Bone marrow aspirate smear:
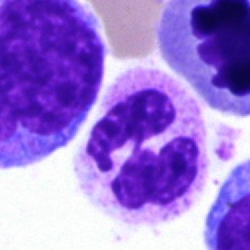

Morphological class — segmented neutrophil.